Bone marrow smear — 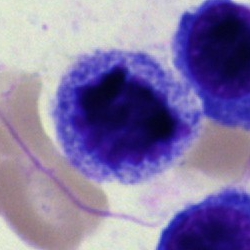 Morphology → artifact.